Peripheral blood film.
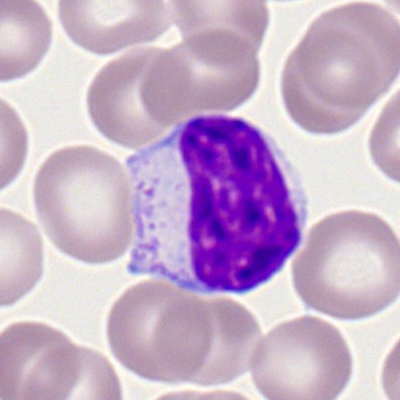 Typical lymphocyte.